360×363; peripheral blood film:
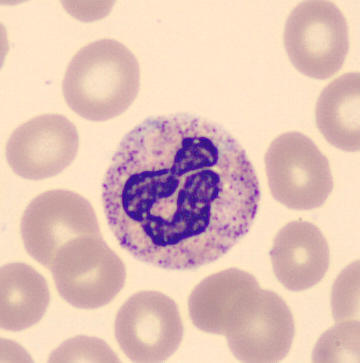

Impression — polymorphonuclear neutrophil.